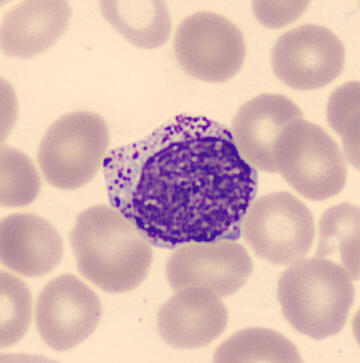

Field centered on one cell; peripheral blood smear.
{"cell_type": "myelocyte", "lineage": "myeloid"}